Bone marrow aspirate smear; 250×250 — 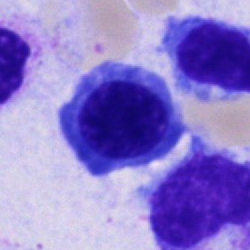

Cell type = normoblast.